Bone marrow aspirate smear — 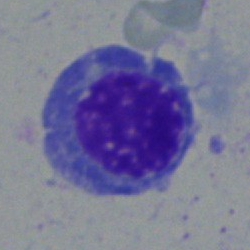 Q: Which cell type is shown here?
A: It is a normoblast.